40× objective, oil immersion; field centered on one cell; bone marrow smear:
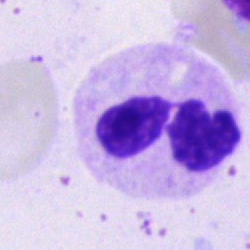Neutrophil (segmented).